Bone marrow smear:
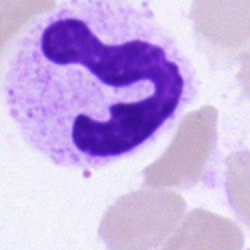Impression — polymorphonuclear neutrophil.